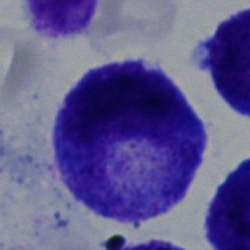
A promyelocyte on a bone marrow smear.